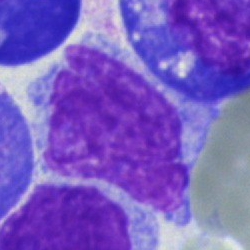

The classification is artifact.